Peripheral blood film.
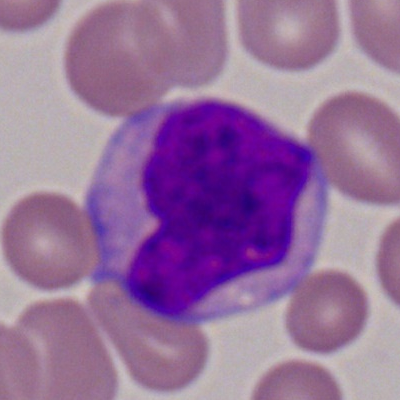 The cell is myeloid blast.